Bone marrow smear: 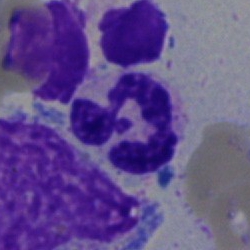

The cell type is neutrophil (segmented).